Bone marrow aspirate smear; 250 by 250 pixels — 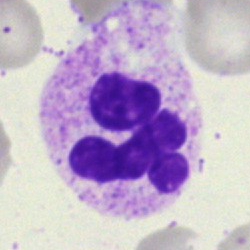

The cell shown is a neutrophil (segmented).